Brightfield microscopy, 40× oil immersion; bone marrow aspirate smear: 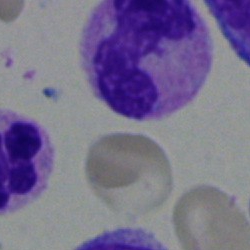 Impression — segmented neutrophil.